Bone marrow smear: 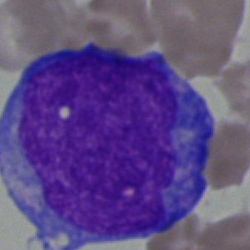
The cell shown is a blast.